Bone marrow smear; brightfield, 40× oil-immersion objective — 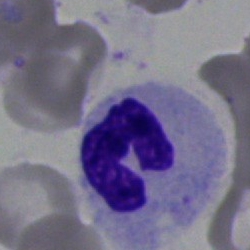
Impression — polymorphonuclear neutrophil.